Bone marrow smear.
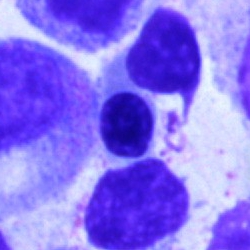 Q: Which cell type is shown here?
A: Normoblast.